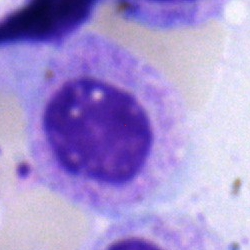

Classification: myelocyte.